Peripheral blood smear: 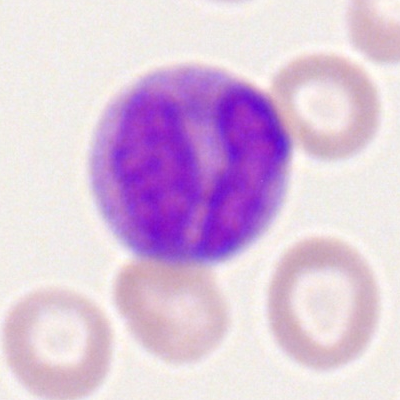Classification: monocyte.